Bone marrow smear · MGG-stained · brightfield microscopy, 40× oil immersion — 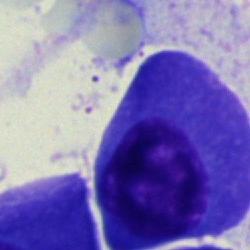Q: What cell is this?
A: A plasmacyte.